Single-cell crop · bone marrow aspirate smear.
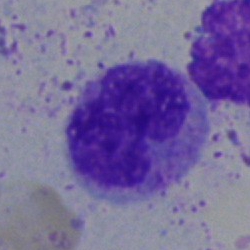
Cell at the center identified as a monocyte.